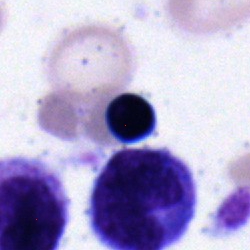 A nucleated red cell.